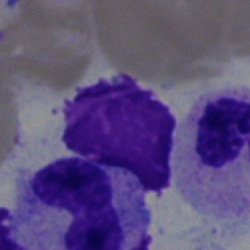
Classification: artifact.